M8 digital microscope (Precipoint), 100× oil immersion. 400×400. Peripheral blood smear:
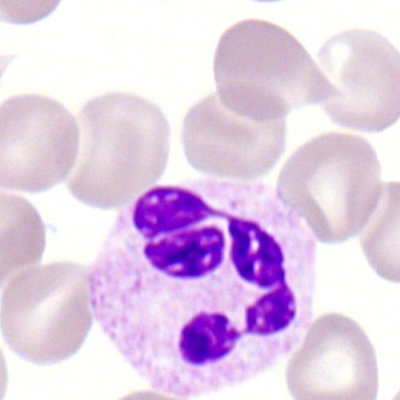
Specimen: peripheral blood smear.
Cell type: neutrophil (segmented).
Lineage: myeloid.